Bone marrow smear; MGG-stained; brightfield, 40× oil-immersion objective: 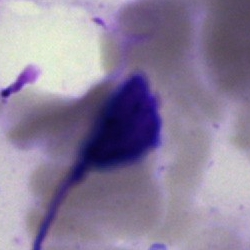
Q: What is shown here?
A: An artifact.